Bone marrow smear; cell of interest centered in the field — 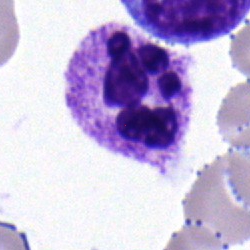
The cell shown is a polymorphonuclear neutrophil.